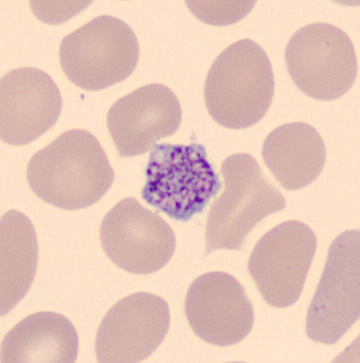
Q: What is shown here?
A: It is a thrombocyte.
Preparation: Peripheral blood film.